Peripheral blood film; cell of interest centered in the field — 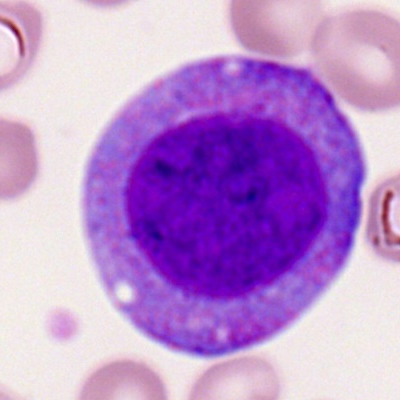Morphological class: promyelocyte.